Bone marrow smear:
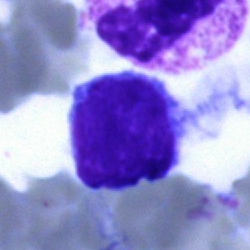
Q: What is the morphological classification of this cell?
A: It is a lymphocyte.